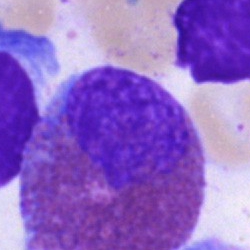This is an eosinophil.